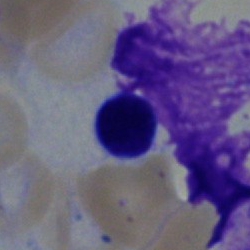 Single-cell crop from a bone marrow smear: lymphocyte.